Image size 250×250 · bone marrow aspirate smear — 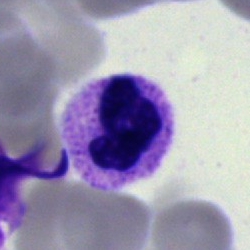Cell at the center identified as a polymorphonuclear neutrophil.